Bone marrow aspirate smear. Single-cell crop:
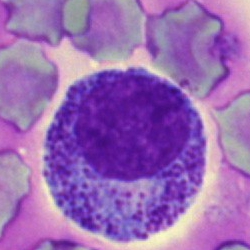 Showing a promyelocyte.